Bone marrow aspirate smear
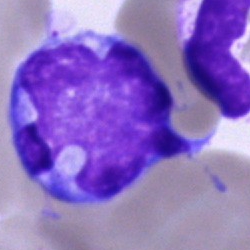
This is a monocyte.